Bone marrow smear. Pappenheim-stained:
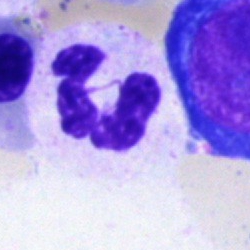Specimen: bone marrow smear.
Classification: neutrophil (segmented).
Lineage: myeloid.